May-Grünwald-Giemsa/Pappenheim stain; bone marrow aspirate smear.
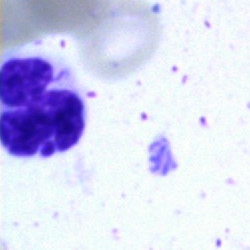 Artifact.